Bone marrow smear · brightfield, 40× oil-immersion objective
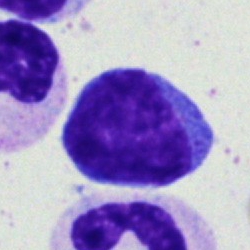

Cell: lymphocyte.